Bone marrow smear.
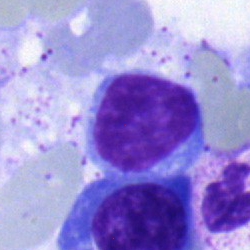

Cell: lymphocyte.